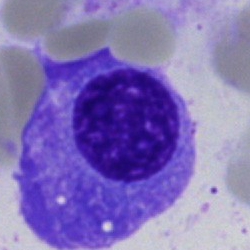 Single-cell crop from a bone marrow smear: plasmacyte.